Bone marrow aspirate smear: 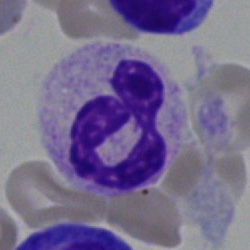

{"cell_type": "polymorphonuclear neutrophil", "lineage": "myeloid"}